Romanowsky stain. Peripheral blood film. 100× oil immersion:
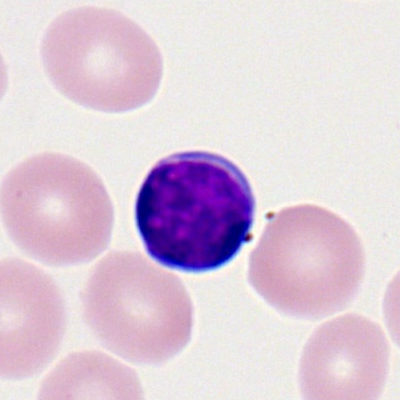 Specimen: peripheral blood film.
Morphological class: typical lymphocyte.
Lineage: lymphoid.